Bone marrow smear. Pappenheim-stained:
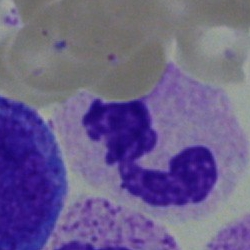

Cell type — segmented neutrophil.